Brightfield, 40× oil-immersion objective. Bone marrow smear.
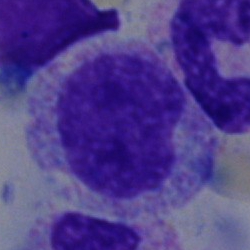 Classification — myelocyte.